Bone marrow aspirate smear:
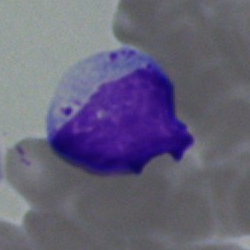
The cell shown is a lymphocyte.